Bone marrow smear · Pappenheim-stained:
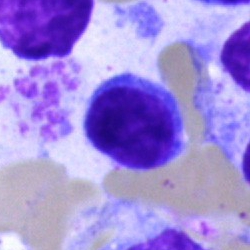 Q: What is the morphological classification of this cell?
A: Lymphocyte.